Bone marrow aspirate smear. Brightfield, 40× oil-immersion objective. May-Grünwald-Giemsa stain.
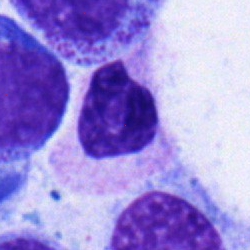 Classification: neutrophil (segmented).